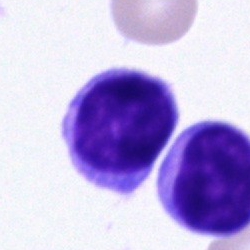Lymphocyte.